40× objective, oil immersion; bone marrow smear — 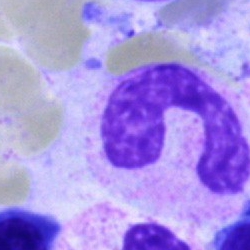
Morphological class — band-form neutrophil.